Bone marrow smear: 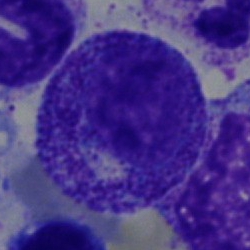Morphological class — progranulocyte.